Bone marrow aspirate smear — 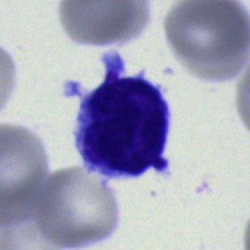

{"cell_type": "blast"}